Brightfield, 40× oil-immersion objective; MGG-stained; bone marrow smear.
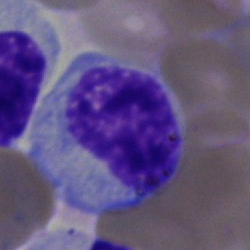 This is a myelocyte.